Bone marrow aspirate smear.
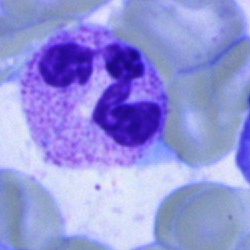
The cell shown is a neutrophil (segmented).